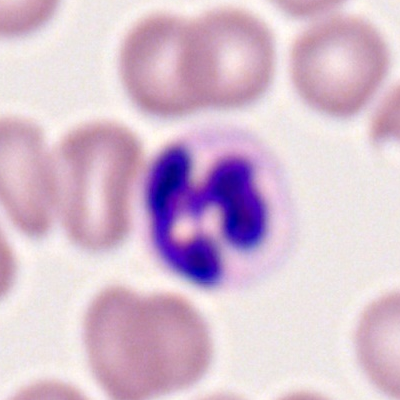Cell: polymorphonuclear neutrophil.